Romanowsky stain · peripheral blood smear · 400×400 px
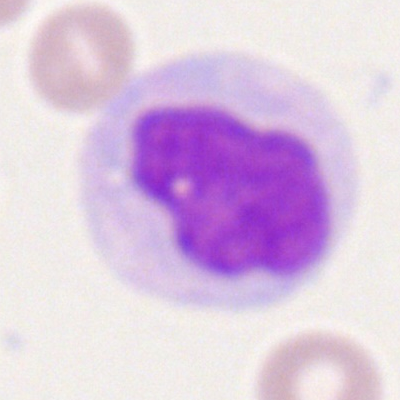Q: What cell is this?
A: Monocyte.